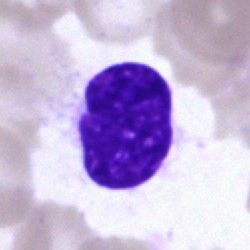Q: What is shown here?
A: This is an artifact.